Pappenheim-stained; bone marrow smear; field centered on one cell
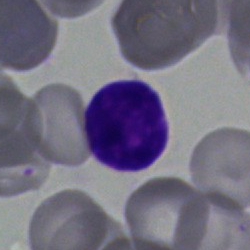 Impression → lymphocyte.